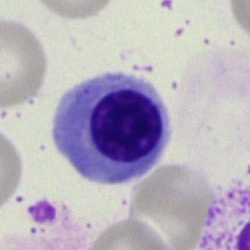A nucleated red cell.